Brightfield, 40× oil-immersion objective. Bone marrow smear. Single-cell crop
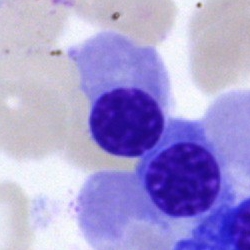

Q: What is the morphological classification of this cell?
A: Nucleated red blood cell.